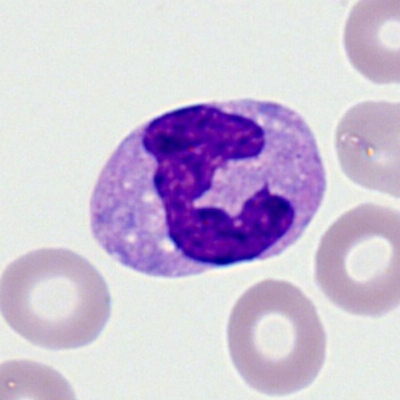 Specimen: peripheral blood smear.
Cell: segmented neutrophil.
Lineage: myeloid.